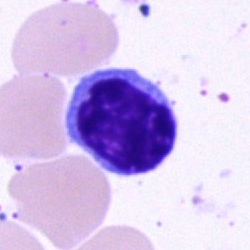

Bone marrow smear showing a lymphocyte.